Bone marrow smear. 250×250 px: 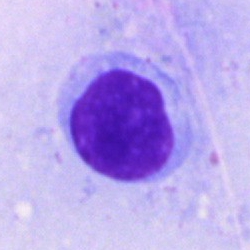

Cell type: lymphocyte.